Cell of interest centered in the field · bone marrow aspirate smear
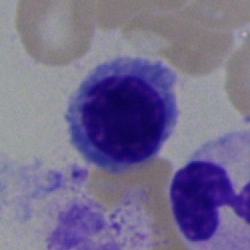
Q: What is the morphological classification of this cell?
A: Erythroblast.